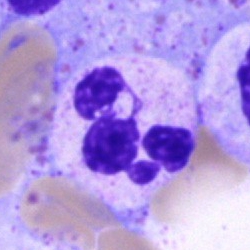Morphology — neutrophil (segmented).